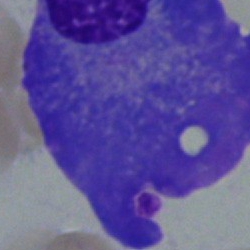Morphological class: plasmacyte.